May-Grünwald-Giemsa stain · image size 250×250 · bone marrow aspirate smear — 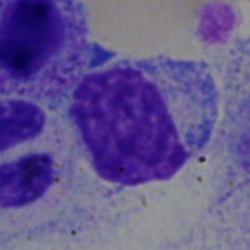 The classification is lymphocyte.